Peripheral blood smear
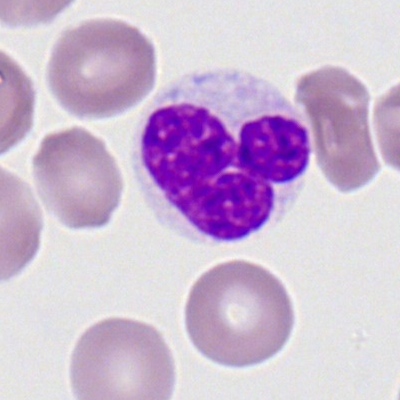

Cell type: segmented neutrophil.